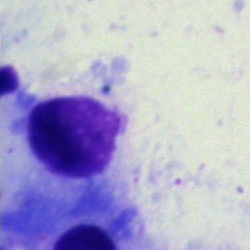

The morphological class is plasma cell.